Bone marrow aspirate smear; 40× objective, oil immersion.
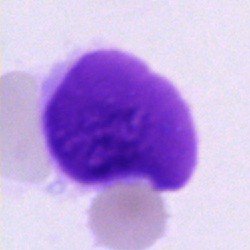
Q: What is shown here?
A: It is an artifact.